Brightfield, 40× oil-immersion objective; bone marrow aspirate smear:
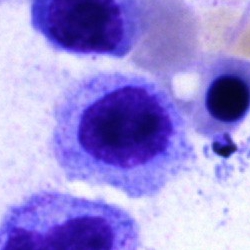
A normoblast.